Bone marrow aspirate smear — 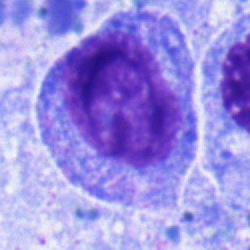Morphology → promyelocyte.